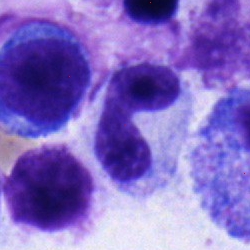Q: What type of cell is this?
A: A neutrophil (band).